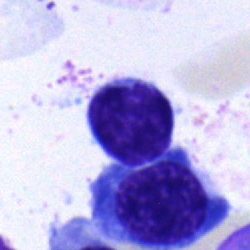
Q: What is the morphological classification of this cell?
A: This is a lymphocyte.